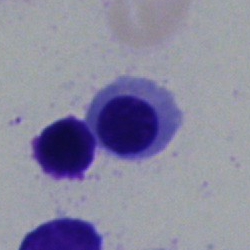

Nucleated red blood cell.